MGG-stained. Bone marrow smear: 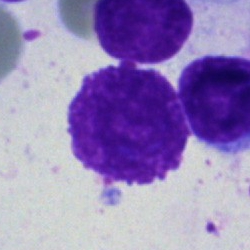

An artifact.